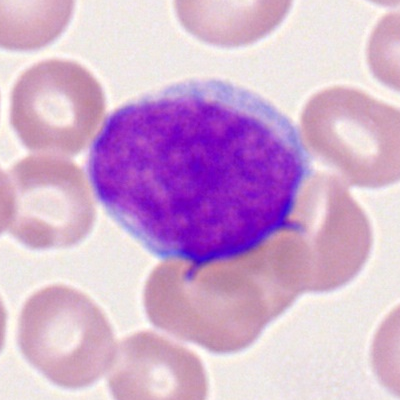

Cell at the center identified as a myeloid blast.